Bone marrow smear
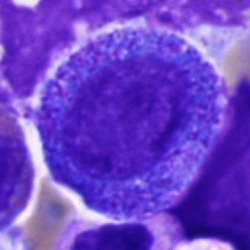

Classification = progranulocyte.